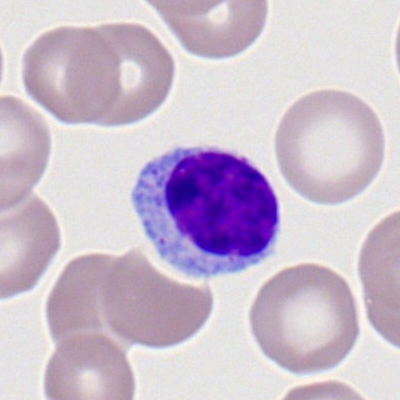
{"cell_type": "typical lymphocyte"}